Bone marrow aspirate smear — 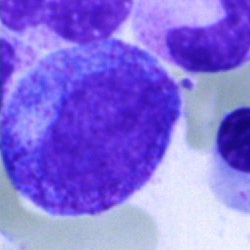 Q: What cell is this?
A: A promyelocyte.